Bone marrow aspirate smear:
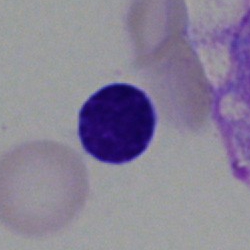

Cell at the center identified as a lymphocyte.